Bone marrow aspirate smear: 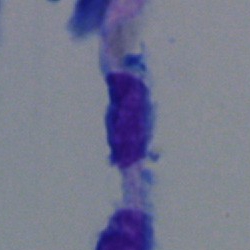 Q: What is shown here?
A: This is an artifact.